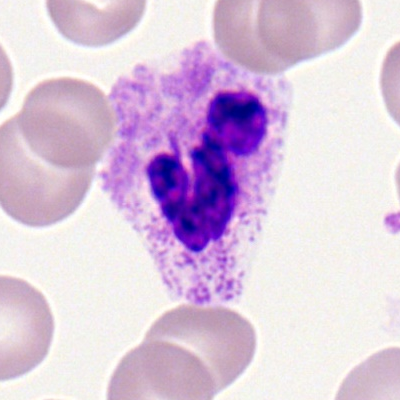

Specimen: peripheral blood film.
Morphological class: neutrophil (segmented).
Lineage: myeloid.